Romanowsky stain; peripheral blood smear:
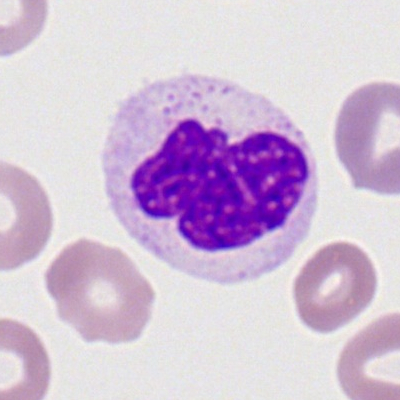

Morphology consistent with a segmented neutrophil.